Bone marrow smear; brightfield, 40× oil-immersion objective — 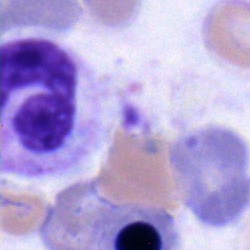

{"cell_type": "band-form neutrophil"}